Bone marrow smear
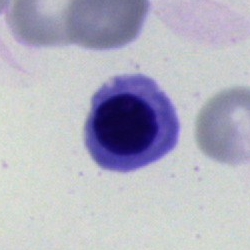 Specimen: bone marrow smear.
Morphological class: erythroblast.
Lineage: erythroid.